Bone marrow smear: 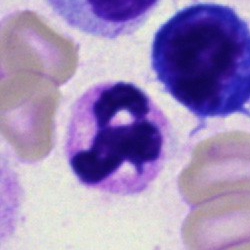The cell shown is a polymorphonuclear neutrophil.